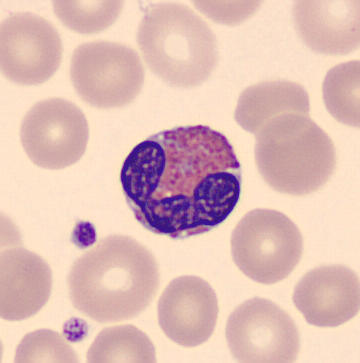Q: What is the morphological classification of this cell?
A: This is an eosinophilic granulocyte.
May-Grünwald-Giemsa-stained; automated cell imaging (CellaVision DM96); peripheral blood film.